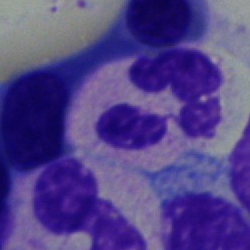
A segmented neutrophil.